Bone marrow aspirate smear:
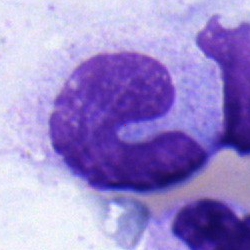
{"cell_type": "monocyte"}